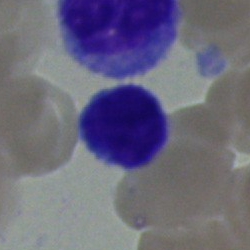

Showing a lymphocyte.